Bone marrow aspirate smear
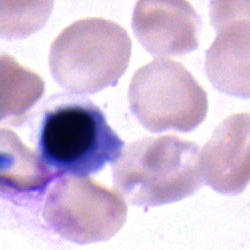 The cell type is nucleated red blood cell.